Bone marrow smear; 250 by 250 pixels:
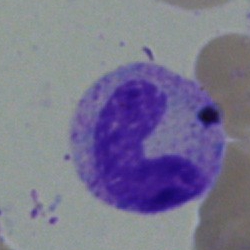The morphological class is band-form neutrophil.